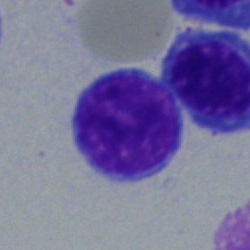 Cell at the center identified as a blast.